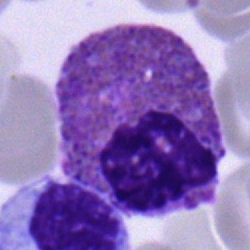The cell type is eosinophilic granulocyte.